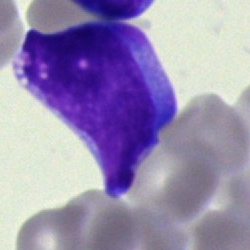

Showing a blast.